Bone marrow smear:
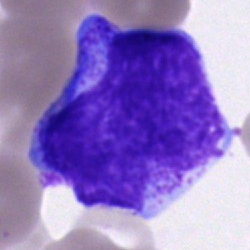A promyelocyte.